Cell of interest centered in the field. Bone marrow aspirate smear. 250×250 px — 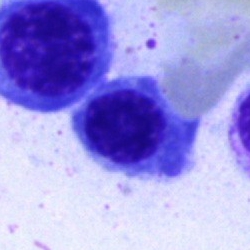Q: What type of cell is this?
A: A nucleated red cell.